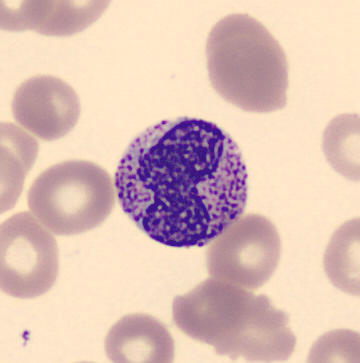The cell shown is a metamyelocyte.
Preparation: Peripheral blood film.